Peripheral blood smear — 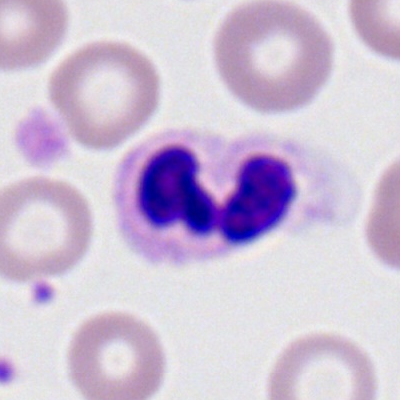 A polymorphonuclear neutrophil.